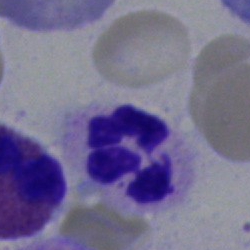 Showing a polymorphonuclear neutrophil.